250×250 px · bone marrow aspirate smear — 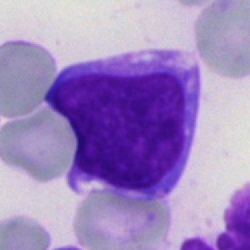

This is a blast.